Bone marrow aspirate smear · cropped around one cell · 250 by 250 pixels
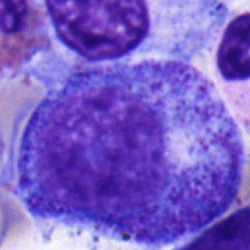Morphological class — promyelocyte.